Image size 400×400; peripheral blood film
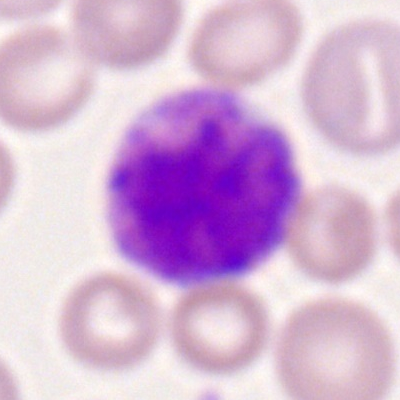Morphology consistent with a basophilic granulocyte.